Bone marrow smear.
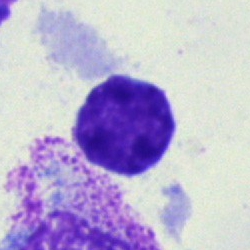Q: Which cell type is shown here?
A: This is a lymphocyte.